May-Grünwald-Giemsa/Pappenheim stain · bone marrow smear
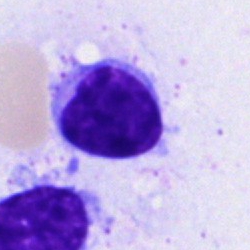Cell = lymphocyte.